Bone marrow smear — 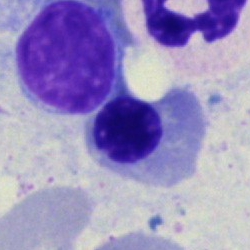

Classification: nucleated red blood cell.